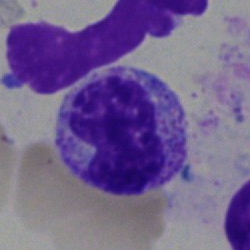 A metamyelocyte.